Bone marrow aspirate smear — 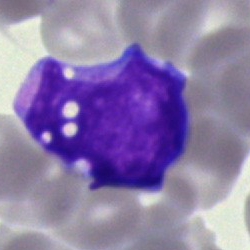Morphology consistent with a blast.